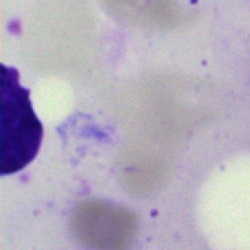Cell — artifact.